Bone marrow smear. 250×250
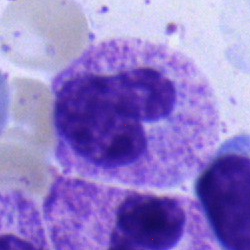 Classification = neutrophil (segmented).